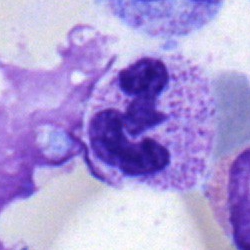 Morphology — neutrophil (segmented).